Bone marrow aspirate smear:
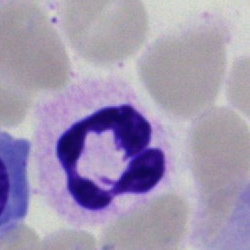Q: What is the morphological classification of this cell?
A: This is a segmented neutrophil.